Cropped around one cell. Bone marrow aspirate smear: 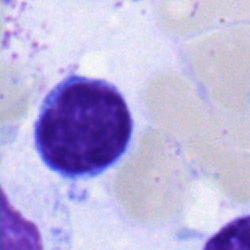 Morphology consistent with a lymphocyte.